Bone marrow aspirate smear — 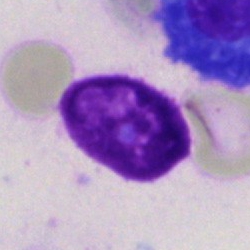Impression → artefact.